Bone marrow smear
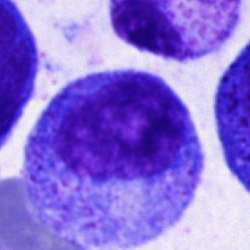

Impression — promyelocyte.